250×250; bone marrow aspirate smear; cropped around one cell — 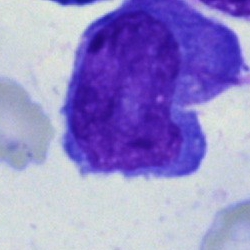 This is a blast.